Bone marrow aspirate smear — 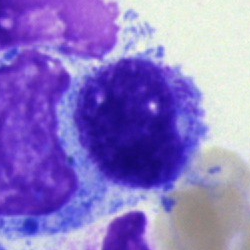
Morphology — myelocyte.